Bone marrow smear · 250 by 250 pixels · cell of interest centered in the field
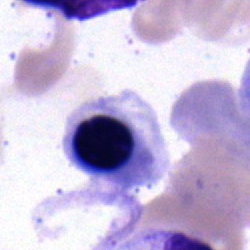Morphological class — erythroblast.